Bone marrow aspirate smear; cropped around one cell: 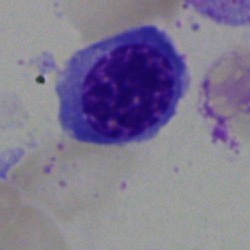

Q: Identify the cell.
A: An erythroblast.